Bone marrow smear; cropped around one cell — 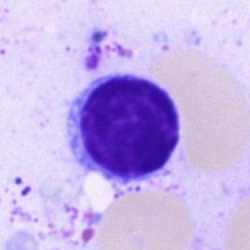
Lymphocyte.